Bone marrow aspirate smear · 250×250 px.
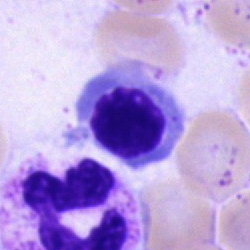

Cell — nucleated red blood cell.